MGG-stained · bone marrow aspirate smear · 250 by 250 pixels.
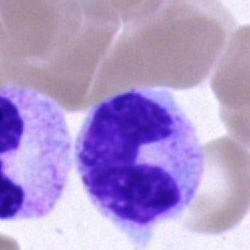 Classification = neutrophil (band).